Bone marrow smear.
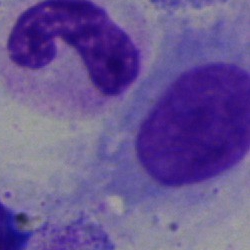
The cell shown is a band neutrophil.